Bone marrow aspirate smear: 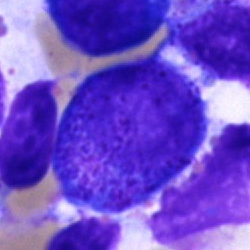 The morphological class is progranulocyte.